Bone marrow aspirate smear; cell of interest centered in the field.
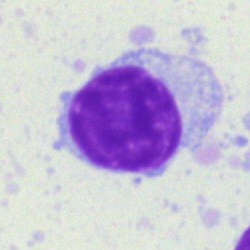 Morphology consistent with a lymphocyte.